Bone marrow aspirate smear — 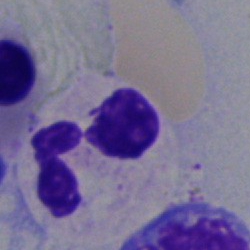Specimen: bone marrow aspirate smear.
Morphological class: polymorphonuclear neutrophil.